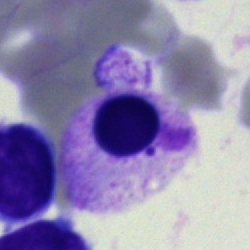Cell at the center identified as an artefact.